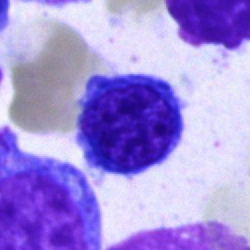This is a normoblast.